Bone marrow aspirate smear:
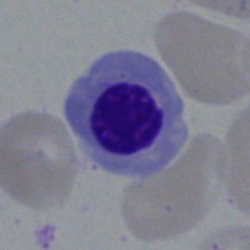The morphological class is nucleated red cell.